Bone marrow aspirate smear — 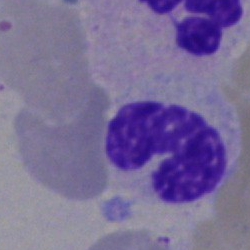Morphological class: neutrophil (band).